Peripheral blood film: 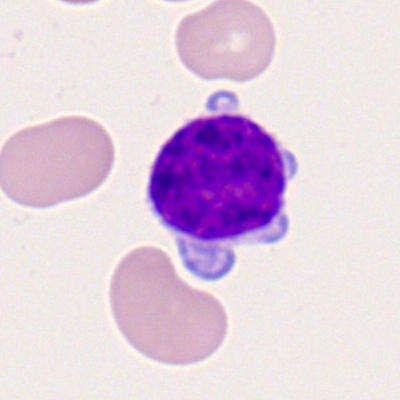

Cell — lymphocyte.